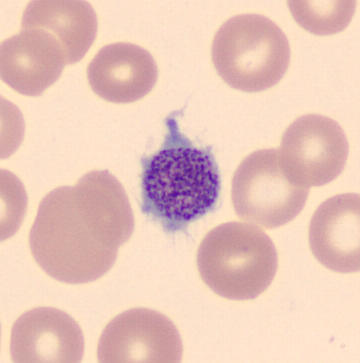

Morphology consistent with a platelet.